Field centered on one cell · Romanowsky-stained · peripheral blood smear
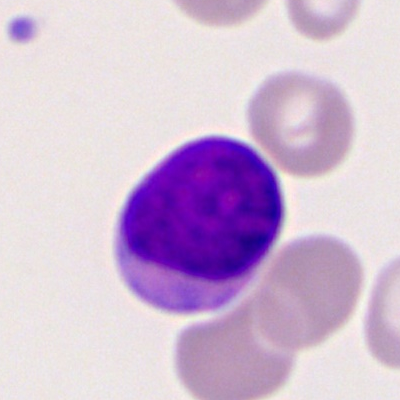

Showing a myeloblast.